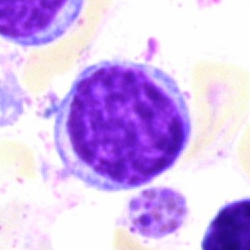 Morphology → lymphocyte.